Bone marrow smear
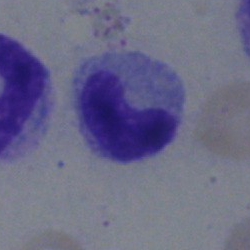Cell at the center identified as a band-form neutrophil.